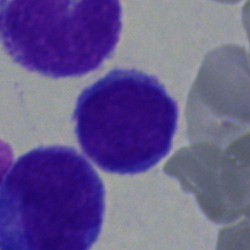

Cell at the center identified as a lymphocyte.